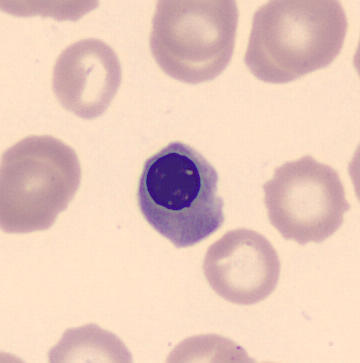Q: What is this?
A: This is a normoblast.